Bone marrow aspirate smear.
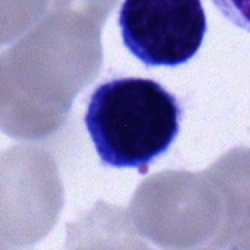Morphological class — lymphocyte.